Bone marrow aspirate smear. Brightfield, 40× oil-immersion objective: 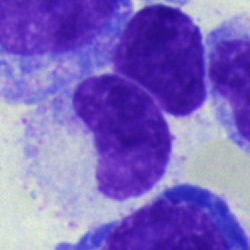 Cell at the center identified as a metamyelocyte.